Field centered on one cell · bone marrow aspirate smear
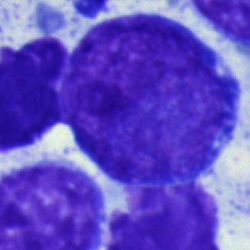 Morphology consistent with a blast.